250 by 250 pixels; bone marrow smear; 40× objective, oil immersion — 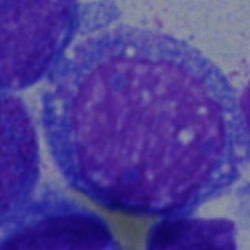This is a blast cell.